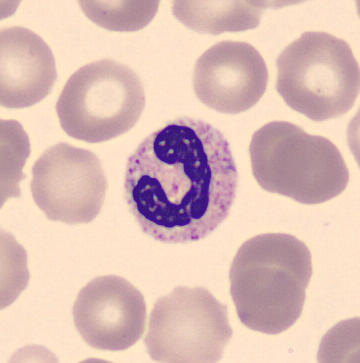
Image: Single-cell crop; automated cell imaging (CellaVision DM96); peripheral blood smear.
Neutrophil (segmented).